Bone marrow smear.
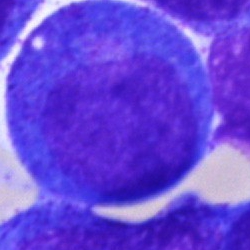

Morphological class = promyelocyte.